Bone marrow smear — 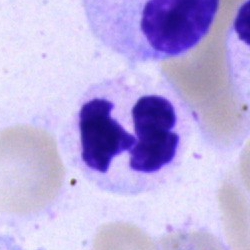 This is a neutrophil (segmented).